Bone marrow smear · Pappenheim-stained · 250 by 250 pixels.
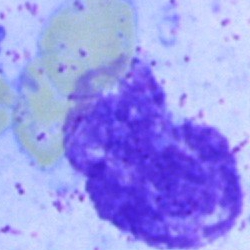
The classification is artefact.